Bone marrow aspirate smear — 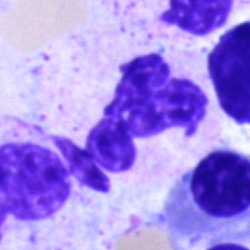

The cell shown is a polymorphonuclear neutrophil.